Bone marrow smear: 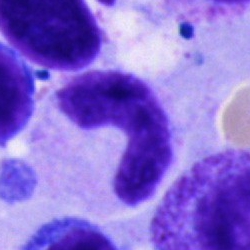 The morphological class is stab cell.